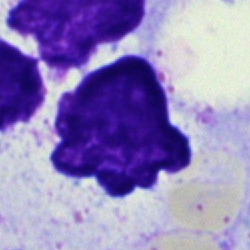
Specimen: bone marrow aspirate smear.
Cell: artefact.